Bone marrow aspirate smear:
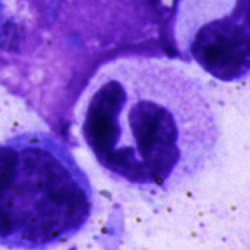

Cell at the center identified as a segmented neutrophil.